Bone marrow smear. 250×250.
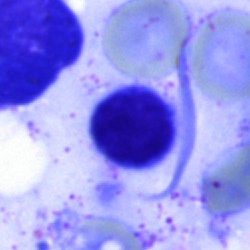Cell = unidentifiable cell.